Bone marrow smear:
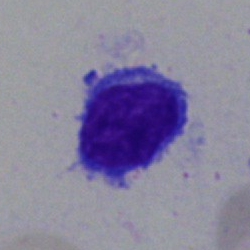
Q: What is shown here?
A: Lymphocyte.